Bone marrow smear:
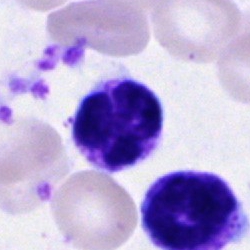 The cell shown is a segmented neutrophil.